Image size 250×250 · bone marrow smear
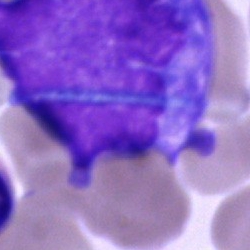 Blast.